Peripheral blood film
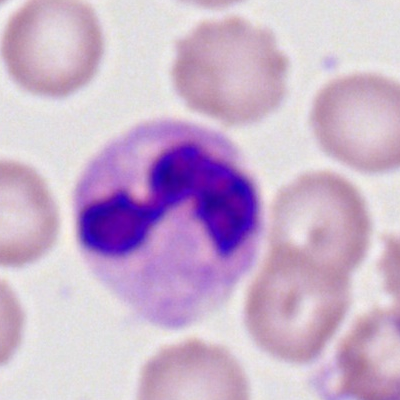
Q: What cell is this?
A: A neutrophil (segmented).